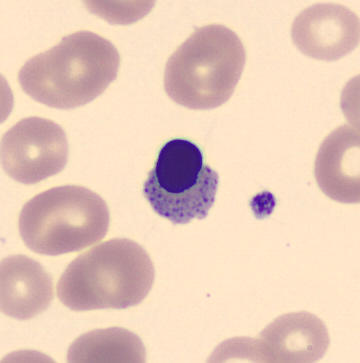

Identified as a nucleated red blood cell.